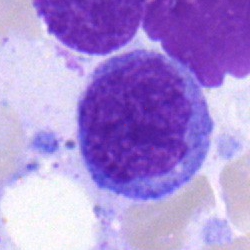 Morphology consistent with a lymphocyte.